Bone marrow aspirate smear. 250 by 250 pixels:
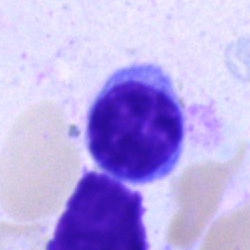

The morphological class is lymphocyte.